Image size 250×250; cell of interest centered in the field; bone marrow aspirate smear — 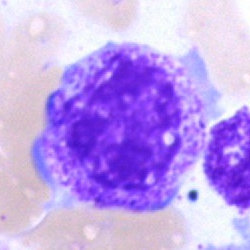
Cell — myelocyte.